Brightfield, 40× oil-immersion objective; Pappenheim-stained; bone marrow smear: 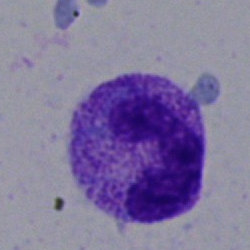
Cell: neutrophil (band).